Bone marrow smear
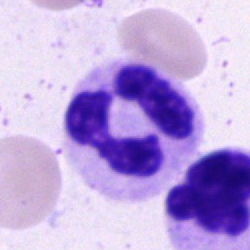 Classification — neutrophil (segmented).